Bone marrow smear:
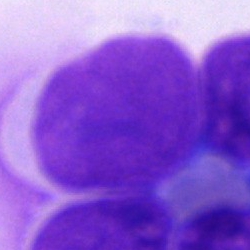 Q: What is shown here?
A: Artifact.